Bone marrow smear — 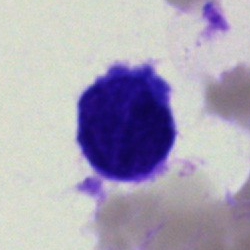

A blast cell.